250×250 · bone marrow aspirate smear · single-cell crop — 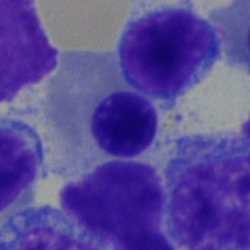

Morphological class — nucleated red cell.